Bone marrow aspirate smear. Brightfield, 40× oil-immersion objective: 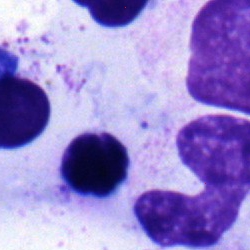 Cell — lymphocyte.